Bone marrow smear.
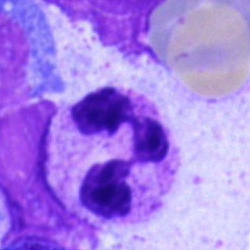
Specimen: bone marrow aspirate smear.
Cell: neutrophil (segmented).